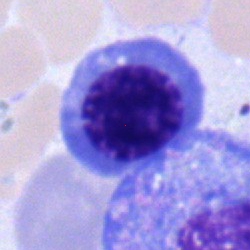

Morphology consistent with a nucleated red blood cell.